Brightfield, 40× oil-immersion objective; image size 250×250; bone marrow smear:
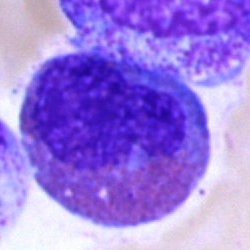 Specimen: bone marrow aspirate smear.
Cell: eosinophilic granulocyte.